Bone marrow aspirate smear:
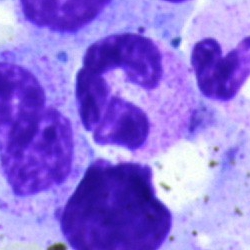Morphology → neutrophil (segmented).